Bone marrow smear — 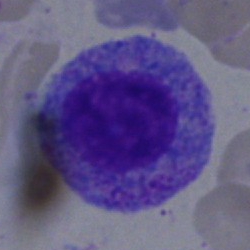Cell at the center identified as a myelocyte.